Bone marrow smear — 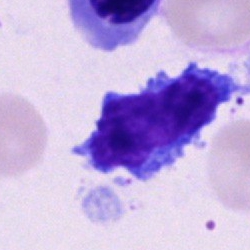Q: Identify the cell.
A: It is a lymphocyte.